Bone marrow aspirate smear: 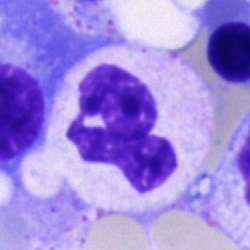

Cell = segmented neutrophil.